250×250 px. Bone marrow aspirate smear: 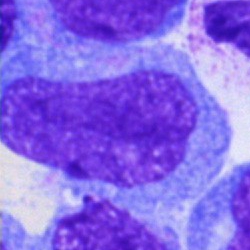

Specimen: bone marrow aspirate smear.
Cell: blast.